Peripheral blood smear.
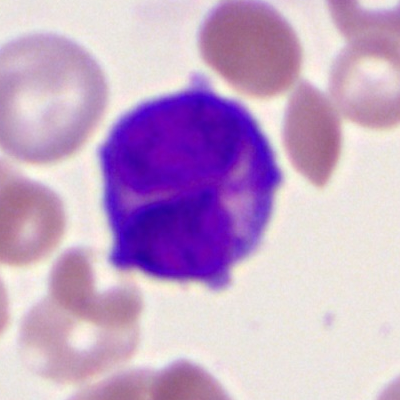Cell: bilobed promyelocyte.